400×400 · brightfield, 100× oil-immersion objective · peripheral blood film
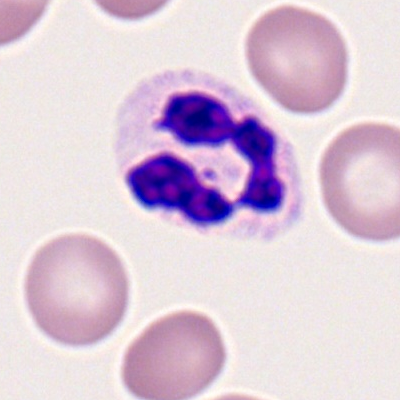

Q: Which cell type is shown here?
A: Segmented neutrophil.